Pappenheim-stained; bone marrow aspirate smear: 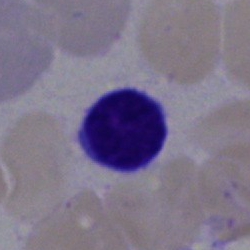

Cell at the center identified as a lymphocyte.